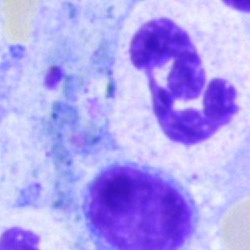 Cell = segmented neutrophil.